250×250 px; bone marrow smear: 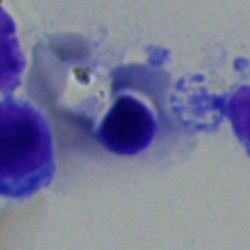

Impression → erythroblast.